Brightfield microscopy, 40× oil immersion · bone marrow smear: 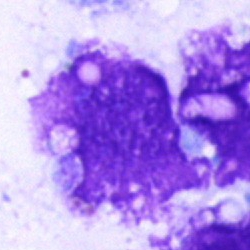 Q: What is shown here?
A: Artifact.